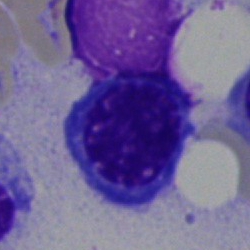

Cell = normoblast.